Bone marrow aspirate smear
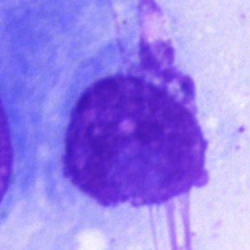 This is an artifact.